Bone marrow aspirate smear
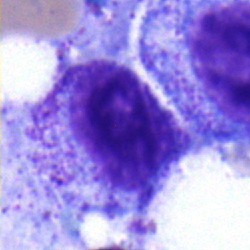
A myelocyte.